Bone marrow aspirate smear · May-Grünwald-Giemsa/Pappenheim stain: 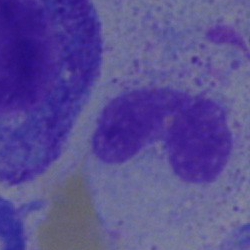
Q: What cell is this?
A: This is a band neutrophil.